Bone marrow aspirate smear:
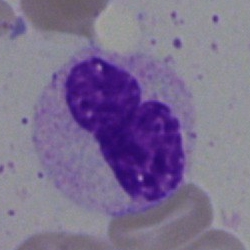

Cell at the center identified as a segmented neutrophil.